Bone marrow aspirate smear: 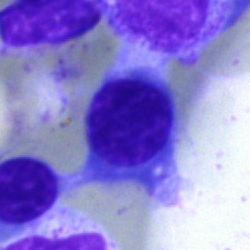

Q: What is the morphological classification of this cell?
A: A normoblast.